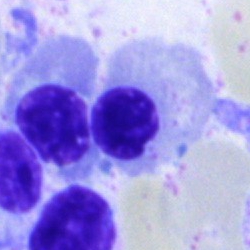

Classification = normoblast.